Bone marrow aspirate smear.
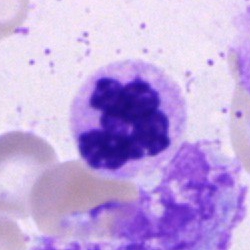Cell — polymorphonuclear neutrophil.